Bone marrow aspirate smear.
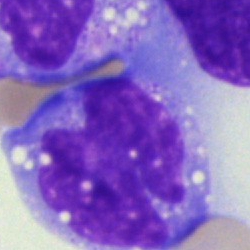

Morphology → monocyte.